Bone marrow smear; brightfield, 40× oil-immersion objective; cell of interest centered in the field — 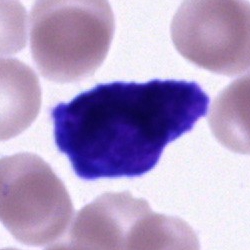

Cell type: unidentifiable cell.